Brightfield microscopy, 40× oil immersion. Pappenheim-stained. Bone marrow aspirate smear — 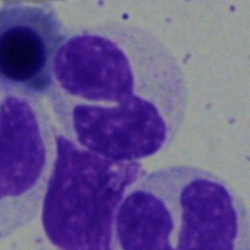Q: Which cell type is shown here?
A: It is a neutrophil (segmented).